Bone marrow smear. Brightfield microscopy, 40× oil immersion
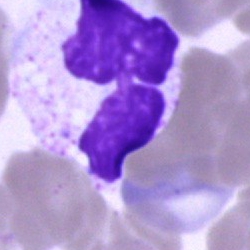Specimen: bone marrow smear.
Cell type: segmented neutrophil.